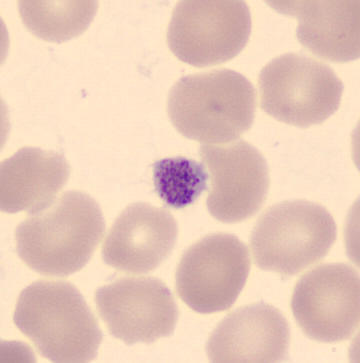
Acquisition: May-Grünwald-Giemsa-stained; automated cell imaging (CellaVision DM96); peripheral blood smear.

Morphology → platelet (thrombocyte).